400×400; peripheral blood smear.
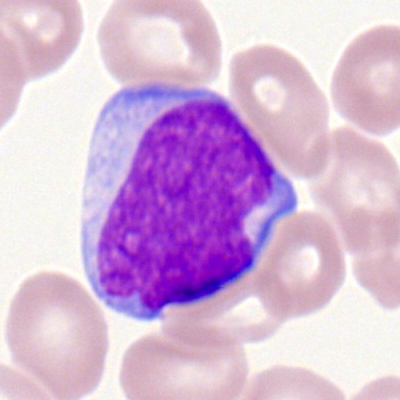
Q: What cell is this?
A: A myeloblast.